Field centered on one cell. Peripheral blood smear. 100× objective, oil immersion — 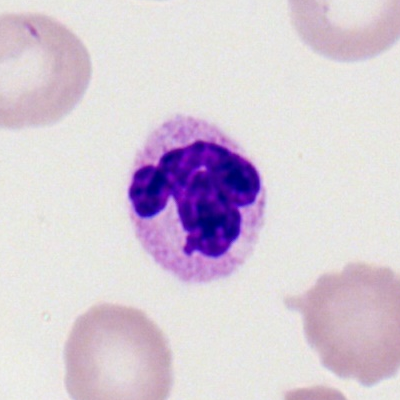A polymorphonuclear neutrophil.